Bone marrow smear. Cropped around one cell: 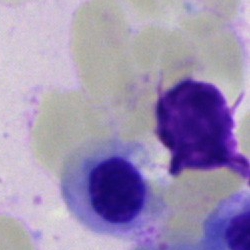
Morphological class — normoblast.